Brightfield, 40× oil-immersion objective · bone marrow smear: 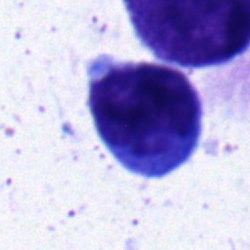
Morphology consistent with a monocyte.